May-Grünwald-Giemsa/Pappenheim stain; bone marrow aspirate smear
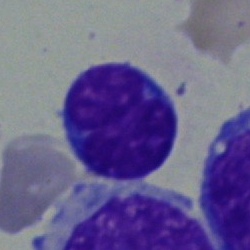 The cell shown is a lymphocyte.